Bone marrow aspirate smear: 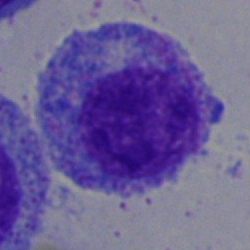 Classification — promyelocyte.